250 by 250 pixels; bone marrow aspirate smear — 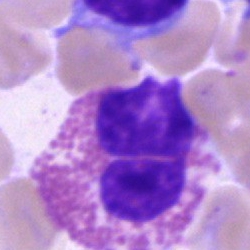
Impression → eosinophilic granulocyte.